Bone marrow smear: 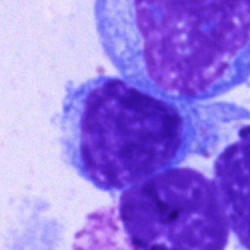
Impression → lymphocyte.